Bone marrow smear: 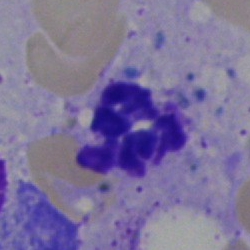The cell shown is a neutrophil (segmented).